May-Grünwald-Giemsa/Pappenheim stain. Bone marrow aspirate smear:
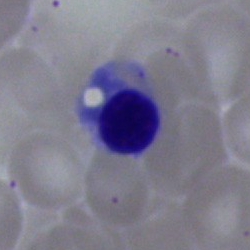

Classification — erythroblast.